Bone marrow smear:
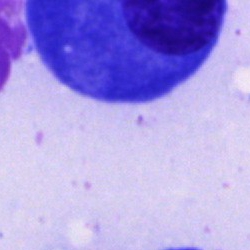Specimen: bone marrow aspirate smear.
Cell: plasma cell.
Lineage: lymphoid.